Bone marrow smear. Image size 250×250: 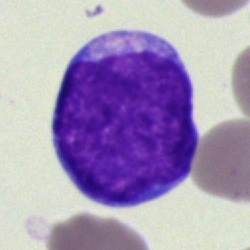 Morphology consistent with a blast cell.